Image size 250×250. Bone marrow smear:
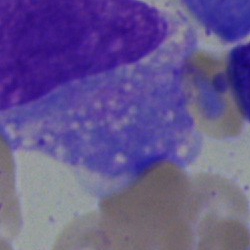
The classification is monocyte.